Bone marrow aspirate smear · 250×250 px — 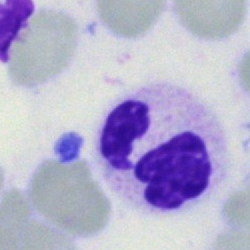This is a segmented neutrophil.